Peripheral blood smear — 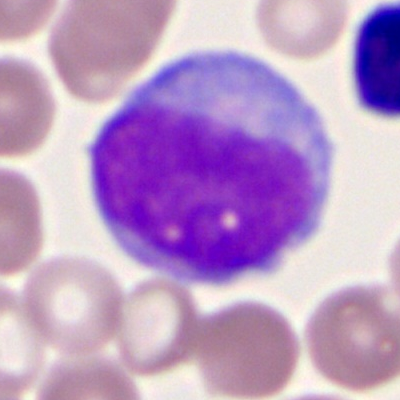 {"cell_type": "myeloblast", "lineage": "myeloid"}